Bone marrow aspirate smear:
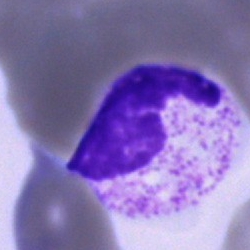Morphological class — neutrophil (segmented).